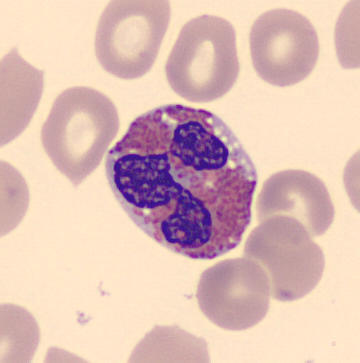

An eosinophilic granulocyte.
Image: Peripheral blood smear.